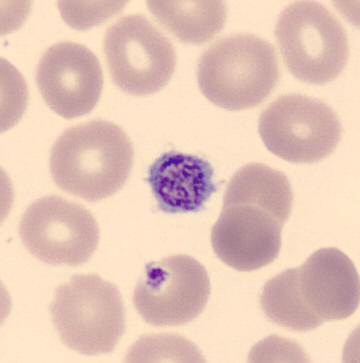 Classification — thrombocyte.